Bone marrow aspirate smear; Pappenheim-stained:
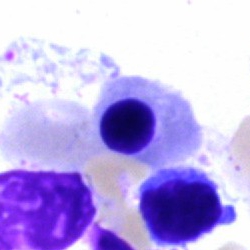

{"cell_type": "normoblast", "lineage": "erythroid"}